Bone marrow aspirate smear — 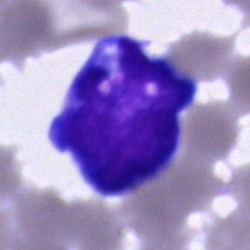

Specimen: bone marrow smear.
Morphological class: blast.